May-Grünwald-Giemsa/Pappenheim stain. Bone marrow aspirate smear: 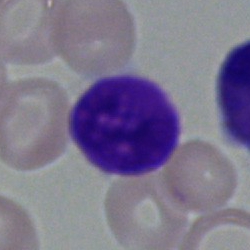
Q: What is shown here?
A: It is an artefact.